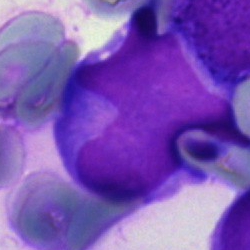

Q: What cell is this?
A: This is a blast.